Peripheral blood film; MGG-stained; CellaVision DM96 digital cell image — 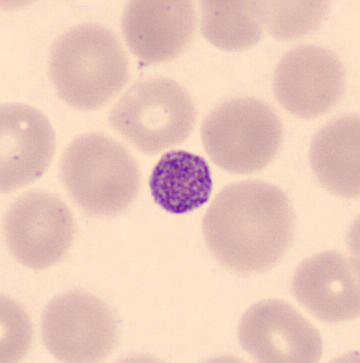Specimen: peripheral blood film.
Morphological class: thrombocyte.